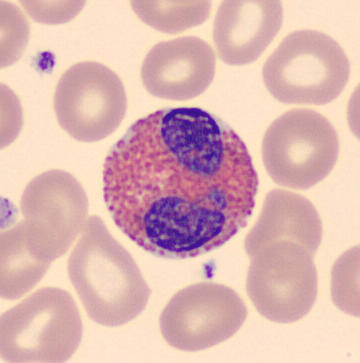Acquisition: Image size 360×363; peripheral blood film. Q: What is shown here?
A: This is an eosinophilic granulocyte.